Cropped around one cell; peripheral blood film; Romanowsky-type stain
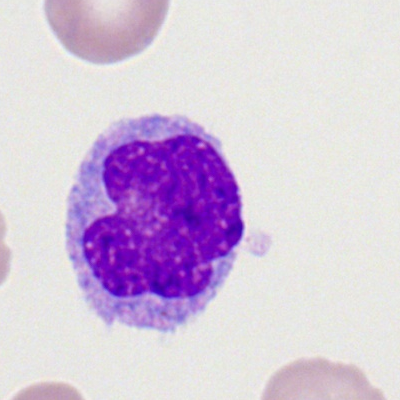Impression → monocyte.